MGG-stained; bone marrow aspirate smear; 250×250: 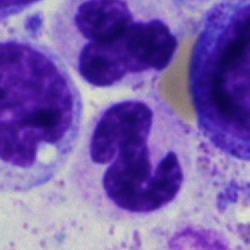Cell: polymorphonuclear neutrophil.